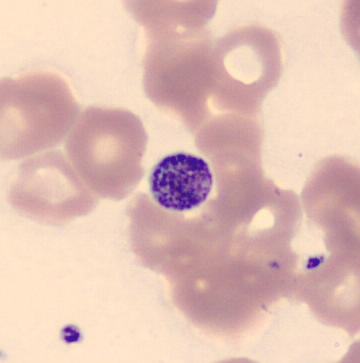
360×363. Automated cell imaging (CellaVision DM96). Peripheral blood film.
Cell type: platelet (thrombocyte).